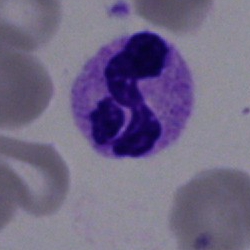 Morphology consistent with a segmented neutrophil.